Peripheral blood smear. Brightfield, 100× oil-immersion objective:
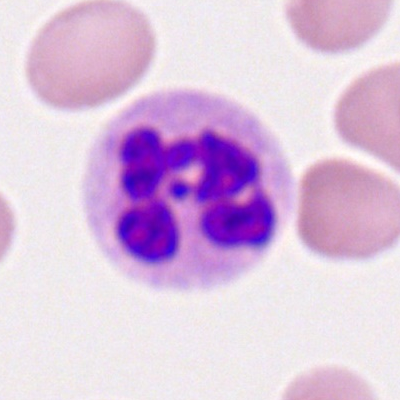 Morphological class: segmented neutrophil.